Bone marrow smear — 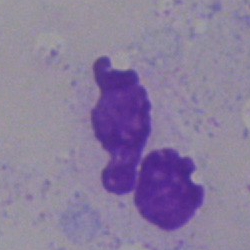Q: What is shown here?
A: Artifact.